Brightfield, 40× oil-immersion objective. Bone marrow aspirate smear. Field centered on one cell — 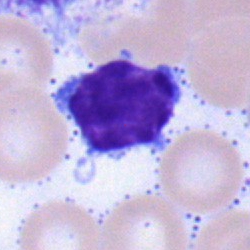 A lymphocyte.